250×250 · bone marrow aspirate smear · 40× objective, oil immersion
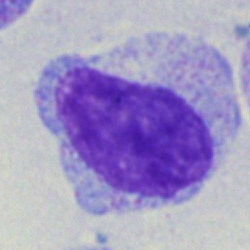

Cell = myelocyte.